Bone marrow smear; 250 by 250 pixels; 40× objective, oil immersion.
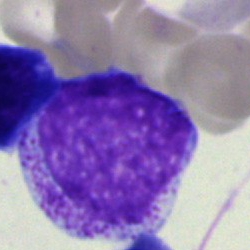

The cell shown is a myelocyte.